Brightfield, 40× oil-immersion objective. Bone marrow smear. 250×250 px.
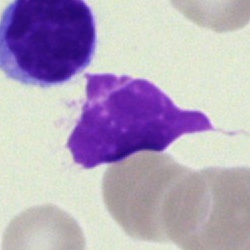
Cell at the center identified as an artefact.